Pappenheim-stained; bone marrow aspirate smear
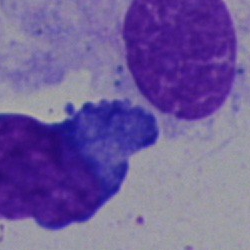 Morphology consistent with an unidentifiable cell.